Bone marrow aspirate smear · brightfield microscopy, 40× oil immersion · single-cell crop.
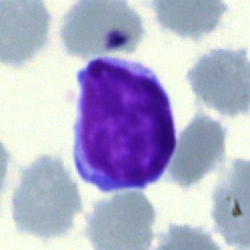Q: Which cell type is shown here?
A: A lymphocyte.